250×250 px. Bone marrow aspirate smear.
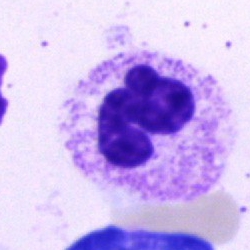

Neutrophil (segmented).